250 by 250 pixels; bone marrow smear: 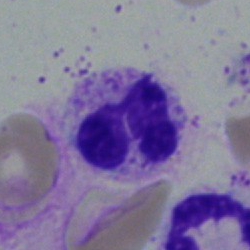Specimen: bone marrow smear.
Cell type: neutrophil (segmented).
Lineage: myeloid.